250×250 px · bone marrow smear — 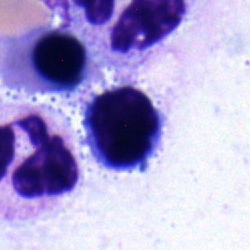 An erythroblast.